May-Grünwald-Giemsa stain · bone marrow smear.
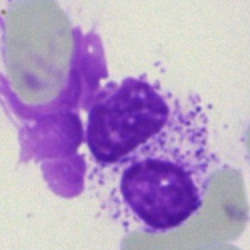
Morphology consistent with a segmented neutrophil.